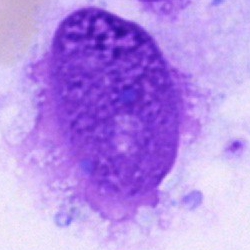

Artefact.